MGG-stained; bone marrow aspirate smear:
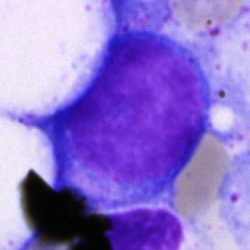

Q: Which cell type is shown here?
A: A blast cell.